Bone marrow smear. Cropped around one cell:
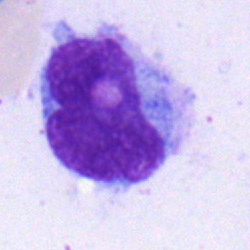
{"cell_type": "hairy cell", "lineage": "lymphoid"}